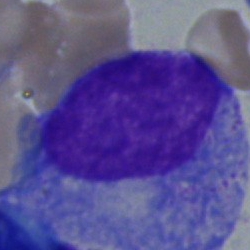Promyelocyte.